Bone marrow smear: 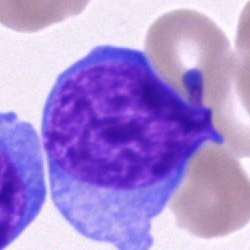Blast cell.